Bone marrow smear
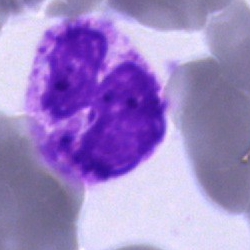Cell type — segmented neutrophil.